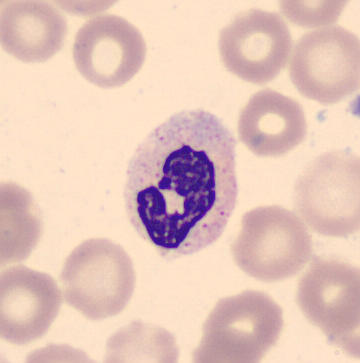
Q: Identify the cell.
A: This is a stab cell.
CellaVision DM96 digital cell image · peripheral blood smear.